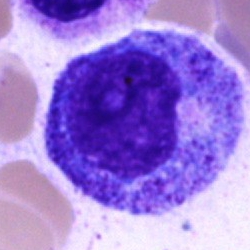
Specimen: bone marrow smear.
Morphological class: promyelocyte.
Lineage: myeloid.